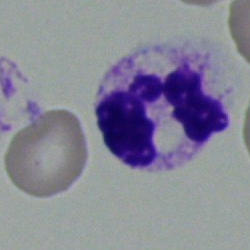
Morphology consistent with a neutrophil (segmented).